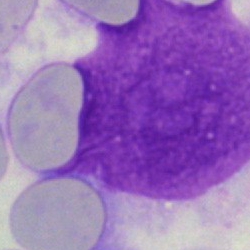
Bone marrow smear showing an artifact.